100× objective, oil immersion. Peripheral blood film — 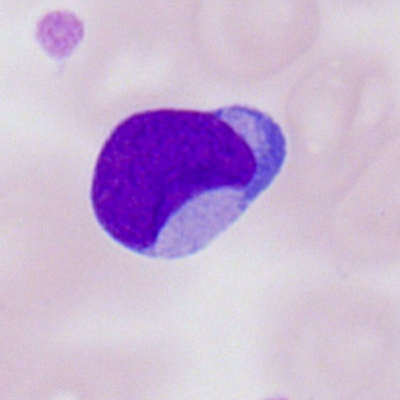
The cell is myeloid blast.